Cropped around one cell; bone marrow aspirate smear; 250×250 px
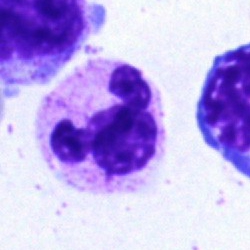

Impression — polymorphonuclear neutrophil.